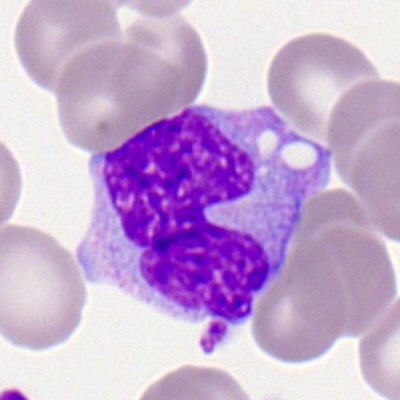 Peripheral blood smear showing a monocyte.